Bone marrow aspirate smear; May-Grünwald-Giemsa stain; field centered on one cell:
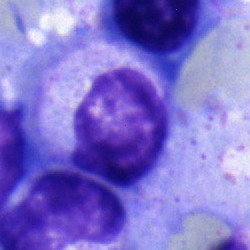

Myelocyte.